Bone marrow aspirate smear.
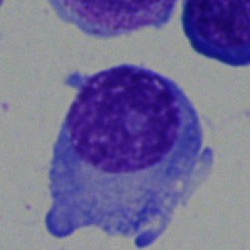 Morphological class — plasmacyte.